MGG-stained; bone marrow aspirate smear; brightfield microscopy, 40× oil immersion
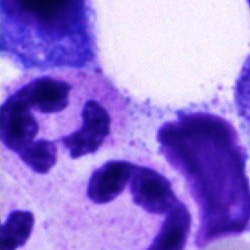

The cell shown is a neutrophil (segmented).